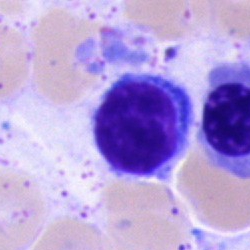The cell is lymphocyte.